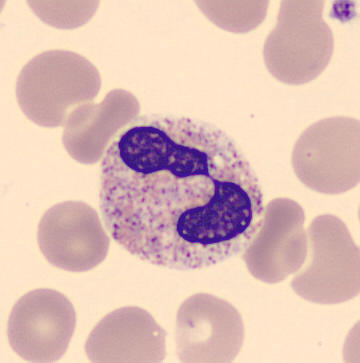

Classification — segmented neutrophil.